Pappenheim-stained. Bone marrow smear
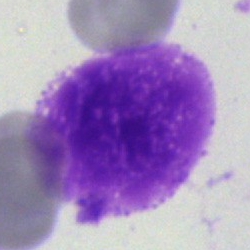
Classification — artifact.